Bone marrow aspirate smear:
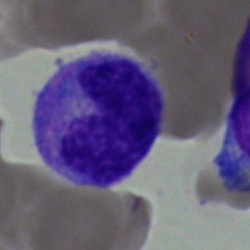
Q: Identify the cell.
A: A monocyte.